Bone marrow aspirate smear. Brightfield microscopy, 40× oil immersion.
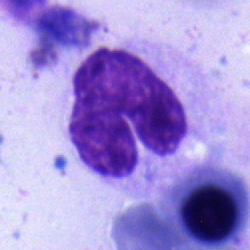 Classification = band-form neutrophil.